Bone marrow aspirate smear. Image size 250×250.
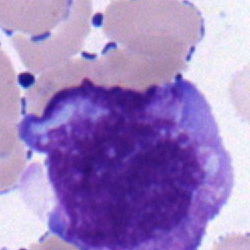 The cell shown is a blast.